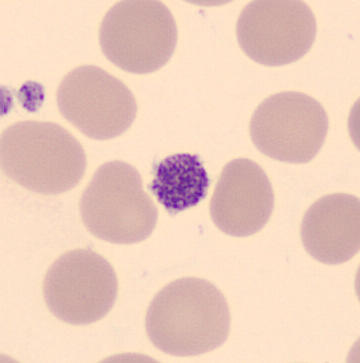
A platelet (thrombocyte). Peripheral blood film; automated cell imaging (CellaVision DM96).